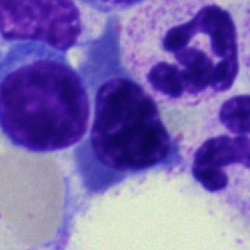

{"cell_type": "polymorphonuclear neutrophil"}